May-Grünwald-Giemsa/Pappenheim stain · bone marrow aspirate smear:
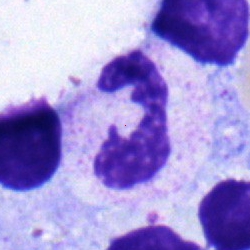Cell at the center identified as a neutrophil (segmented).